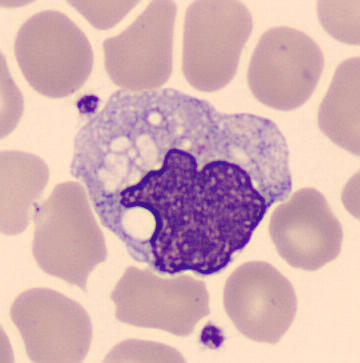Q: Identify the cell.
A: A monocyte.